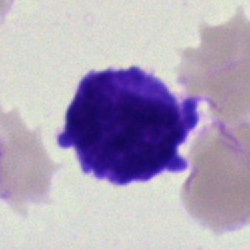
Impression → blast.